Bone marrow smear · single-cell crop · brightfield, 40× oil-immersion objective:
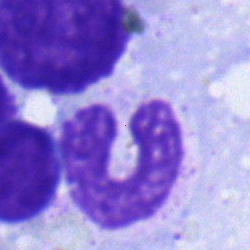 {"cell_type": "neutrophil (band)", "lineage": "myeloid"}